Image size 400×400 · Romanowsky-stained · peripheral blood smear:
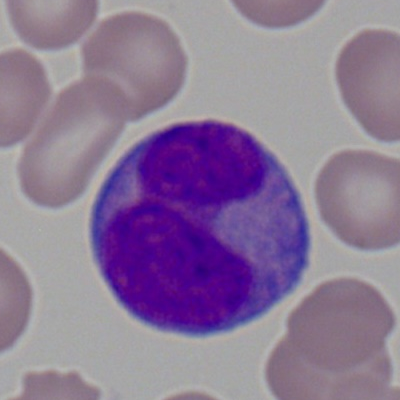

Specimen: peripheral blood film.
Cell type: myeloid blast.
Lineage: myeloid.